Bone marrow smear. Single-cell crop: 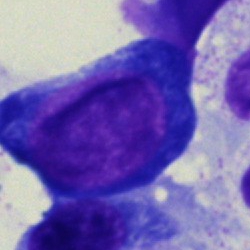
Morphological class — proerythroblast.